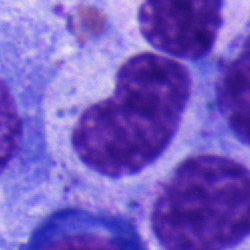Morphology consistent with a metamyelocyte.